Bone marrow aspirate smear. 250×250 px — 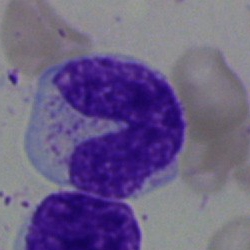

Q: Which cell type is shown here?
A: A neutrophil (band).